Bone marrow smear — 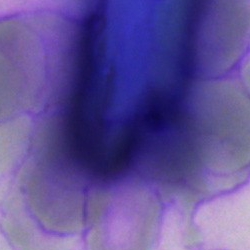Artefact.